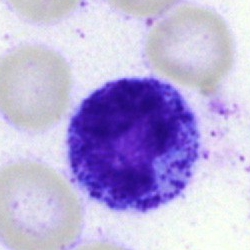 Single-cell crop from a bone marrow smear: myelocyte.